Bone marrow smear · field centered on one cell.
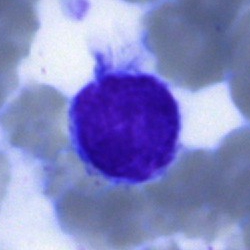Lymphocyte.